Bone marrow aspirate smear — 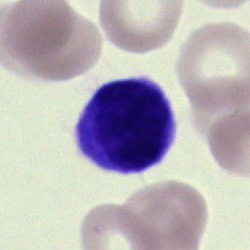Cell: lymphocyte.